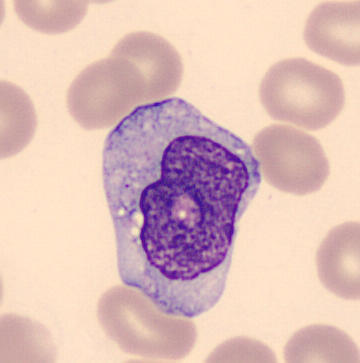
{"cell_type": "monocyte"}